Bone marrow smear — 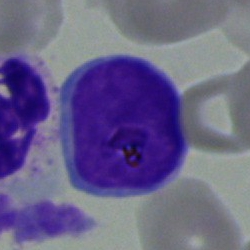 Impression → blast.